40× objective, oil immersion; bone marrow smear — 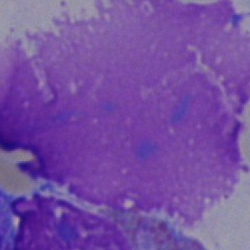 Cell type — artefact.